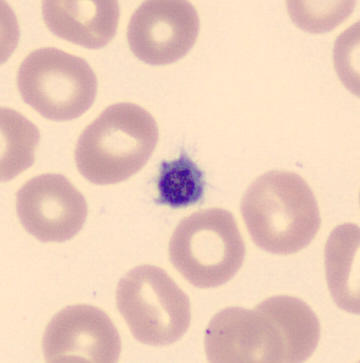Specimen: peripheral blood film.
Morphological class: thrombocyte.